MGG-stained · bone marrow smear:
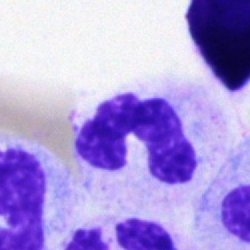

A neutrophil (segmented).